Romanowsky-stained; peripheral blood film — 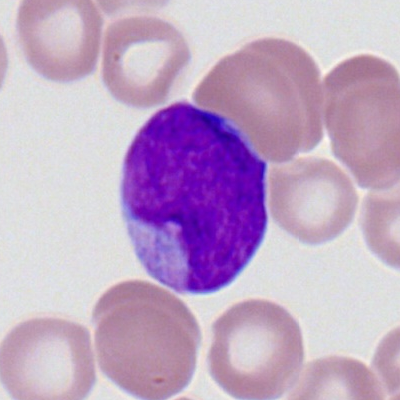
This is a myeloblast.